Bone marrow aspirate smear · 250×250
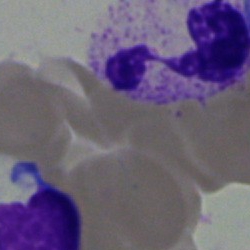
Specimen: bone marrow smear.
Classification: segmented neutrophil.
Lineage: myeloid.